Bone marrow smear: 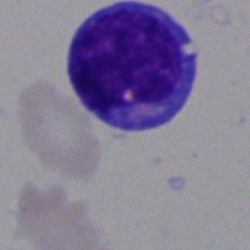
The cell is blast cell.